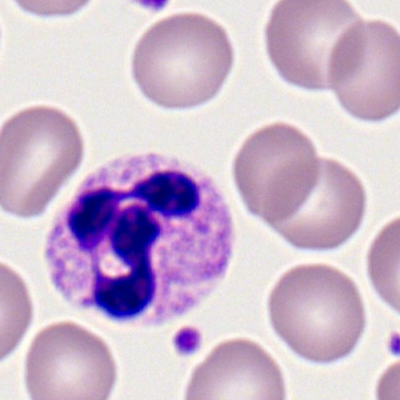Morphological class = polymorphonuclear neutrophil.